Bone marrow aspirate smear — 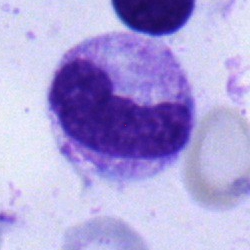The cell shown is a band-form neutrophil.